Bone marrow smear · May-Grünwald-Giemsa stain · brightfield, 40× oil-immersion objective.
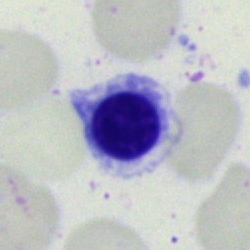

Specimen: bone marrow smear.
Classification: nucleated red cell.
Lineage: erythroid.